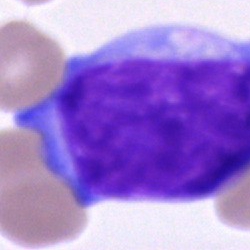
Impression → blast.